Bone marrow aspirate smear. 40× oil immersion.
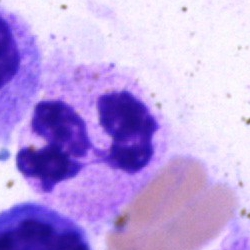

Q: Identify the cell.
A: A segmented neutrophil.